Cell of interest centered in the field; bone marrow aspirate smear; brightfield, 40× oil-immersion objective: 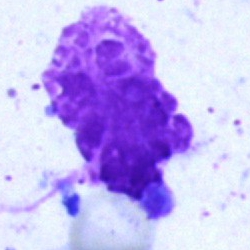
Cell type — artefact.